Bone marrow smear.
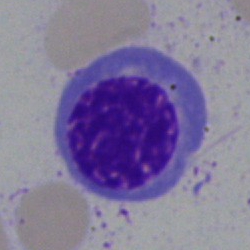
Classification = nucleated red cell.